Bone marrow smear: 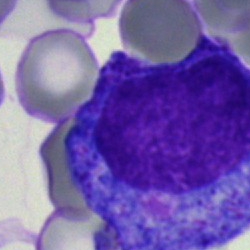Cell type — promyelocyte.